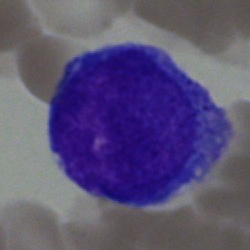
Cell = basophil.